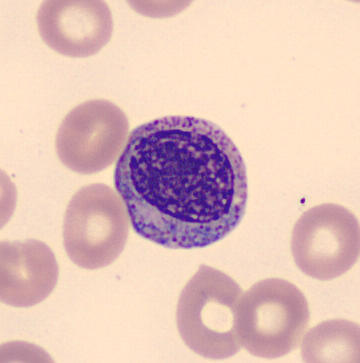

Specimen: peripheral blood film.
Morphological class: myelocyte.
Lineage: myeloid. Image size 360×363.